Bone marrow aspirate smear: 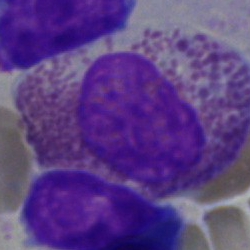

Showing an eosinophil.